Bone marrow smear:
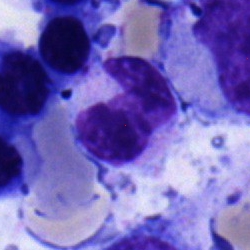Morphology consistent with a stab cell.